Image size 250×250; bone marrow aspirate smear.
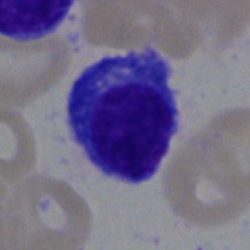

Morphology consistent with a plasma cell.